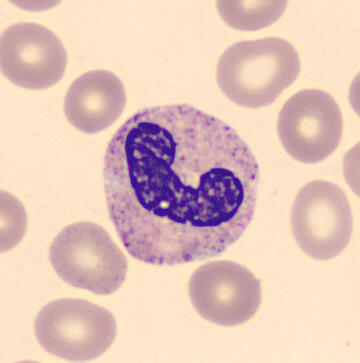

Neutrophil (band).